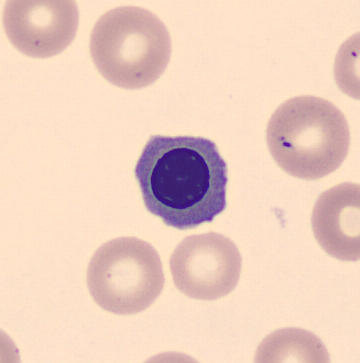Q: What is shown here?
A: It is a nucleated red blood cell.